40× oil immersion; bone marrow smear
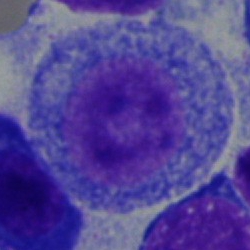 Cell at the center identified as a progranulocyte.